Cell of interest centered in the field. Bone marrow aspirate smear — 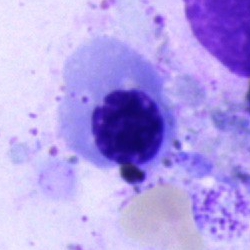 Erythroblast.